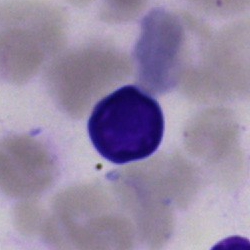

Morphology — lymphocyte.